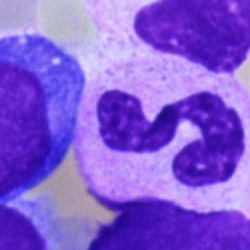A segmented neutrophil.